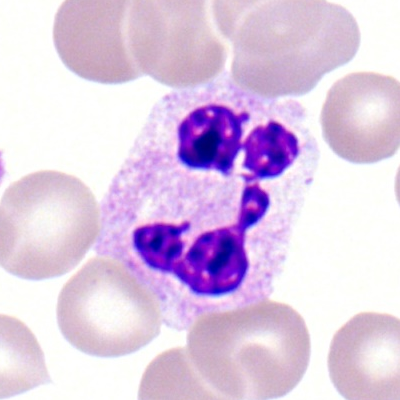

{"cell_type": "polymorphonuclear neutrophil", "lineage": "myeloid"}